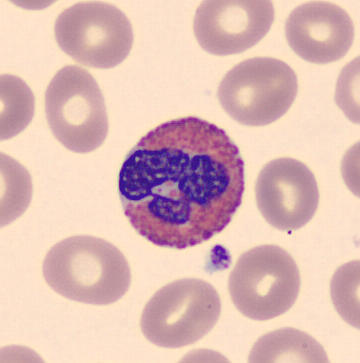

Specimen: peripheral blood film.
Morphological class: eosinophil.